Bone marrow smear
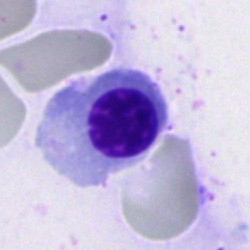 Showing a normoblast.